Bone marrow smear:
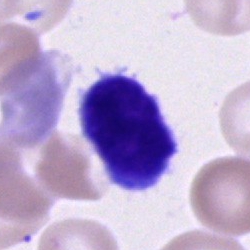Morphology consistent with a lymphocyte.